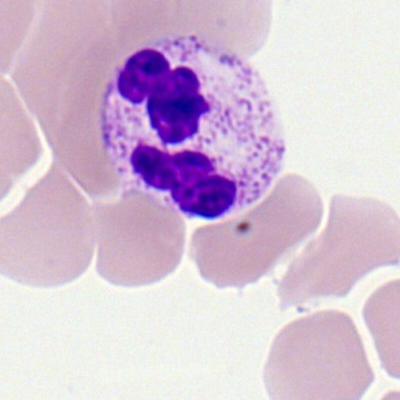

Specimen: peripheral blood film.
Cell: polymorphonuclear neutrophil.
Lineage: myeloid.